Bone marrow aspirate smear.
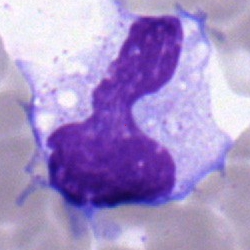Cell = monocyte.